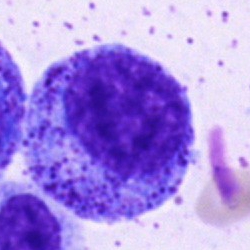 Q: Which cell type is shown here?
A: A progranulocyte.